Bone marrow aspirate smear · 250×250.
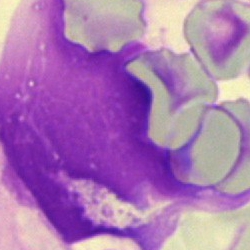The cell shown is an artefact.